Bone marrow aspirate smear: 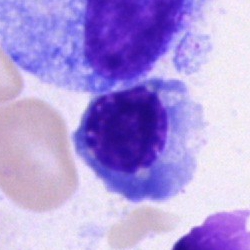
The cell is nucleated red blood cell.